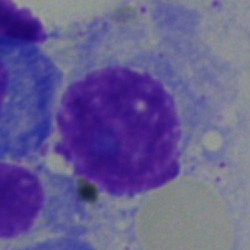
Q: Identify the cell.
A: It is a plasma cell.